Bone marrow aspirate smear — 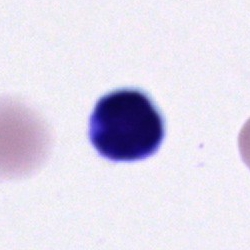 Classification = lymphocyte.